Bone marrow aspirate smear. Pappenheim-stained — 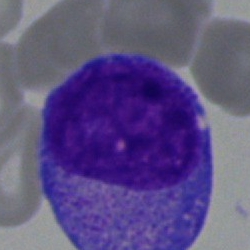
The morphological class is promyelocyte.